40× objective, oil immersion; field centered on one cell; bone marrow smear:
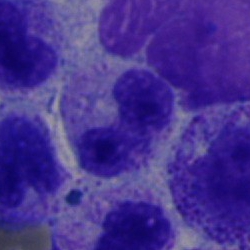Q: What is the morphological classification of this cell?
A: It is a band neutrophil.